Bone marrow aspirate smear — 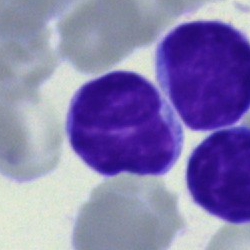
Showing a lymphocyte.